Bone marrow smear. 250 by 250 pixels — 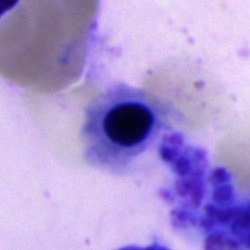 Specimen: bone marrow aspirate smear.
Morphological class: erythroblast.
Lineage: erythroid.